250×250. Bone marrow smear. Cropped around one cell — 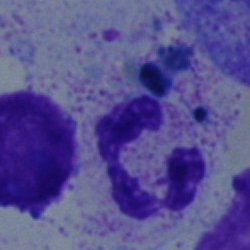

Classification — neutrophil (segmented).